Bone marrow smear: 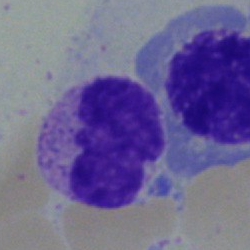Morphological class = neutrophil (segmented).